Bone marrow smear:
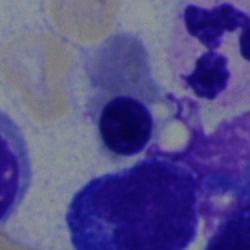Morphological class: nucleated red cell.